Bone marrow smear — 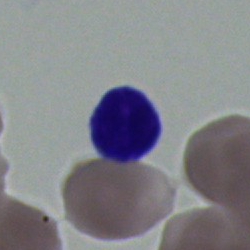

Q: What is shown here?
A: A lymphocyte.